Bone marrow smear.
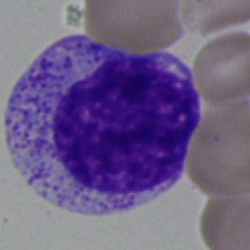 The morphological class is myelocyte.